Peripheral blood film
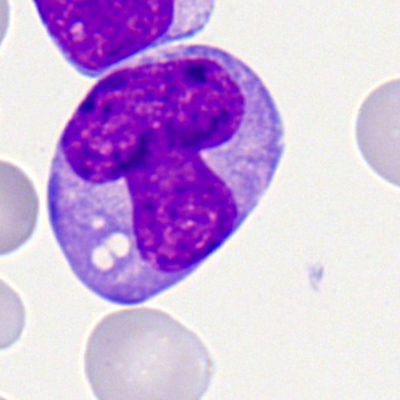

Specimen: peripheral blood smear.
Morphological class: monocyte.